Bone marrow aspirate smear: 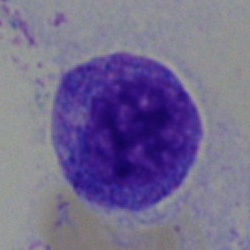

A progranulocyte.